40× oil immersion. Bone marrow aspirate smear.
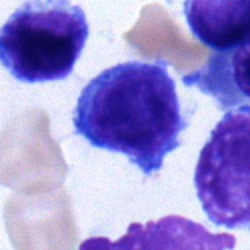 Showing a lymphocyte.